Bone marrow smear.
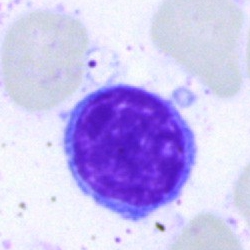

Q: What cell is this?
A: A lymphocyte.